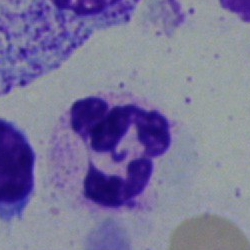
Morphology — neutrophil (segmented).